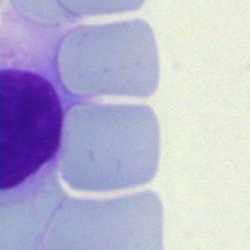 {"cell_type": "artifact"}